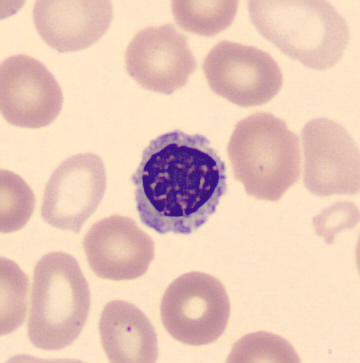 Identified as a normoblast.